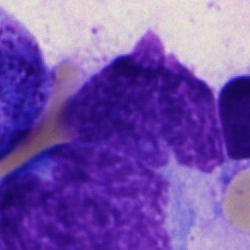Impression — artifact.